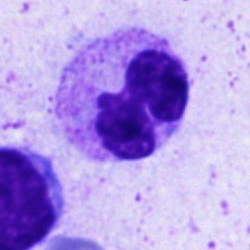

This is a neutrophil (segmented).